MGG-stained; bone marrow smear; single-cell crop:
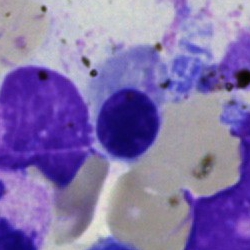
Cell — nucleated red cell.